Bone marrow smear:
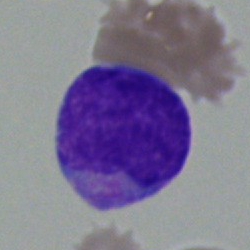

Showing a blast cell.